Bone marrow smear; 40× oil immersion.
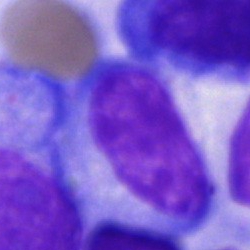 An unidentifiable cell.